Romanowsky-type stain · peripheral blood film · brightfield, 100× oil-immersion objective
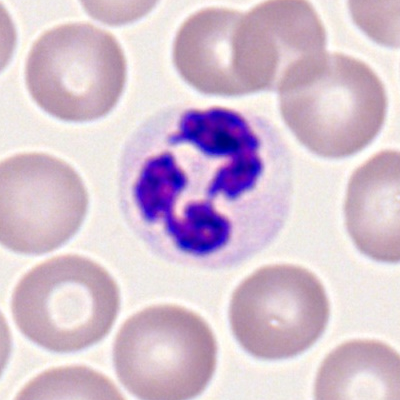
Cell: polymorphonuclear neutrophil.